Bone marrow aspirate smear:
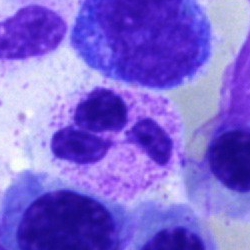
A neutrophil (segmented).